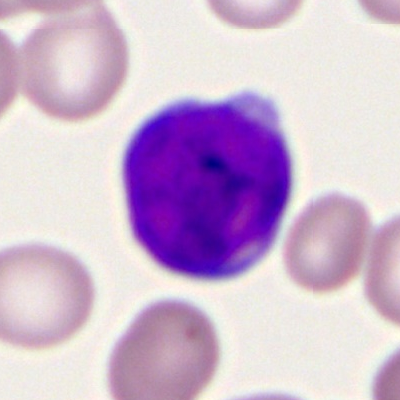
Q: What cell is this?
A: This is a myeloblast.